Bone marrow aspirate smear
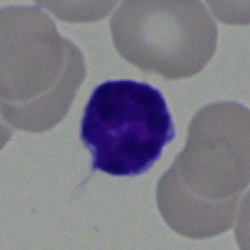
Showing a lymphocyte.